Bone marrow smear
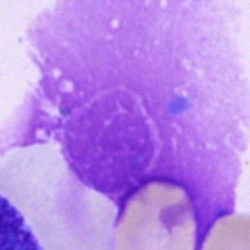 Impression — artefact.